Bone marrow aspirate smear.
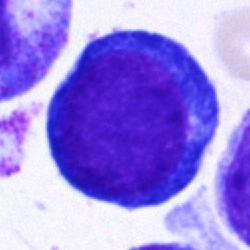{"cell_type": "proerythroblast", "lineage": "erythroid"}